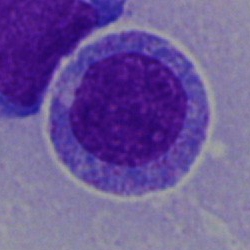 Morphology consistent with a myelocyte.